Bone marrow aspirate smear · 250×250 · cropped around one cell: 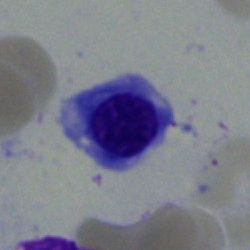

This is a nucleated red blood cell.